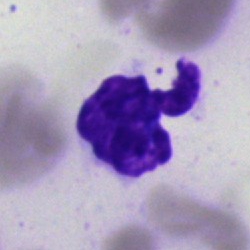
An artifact.